Bone marrow smear. Brightfield, 40× oil-immersion objective: 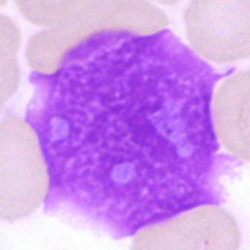

Cell type = artefact.